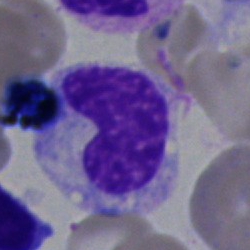
Band neutrophil.